250×250; cropped around one cell; bone marrow smear — 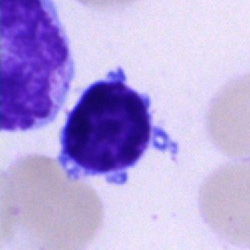 Morphology → lymphocyte.